Bone marrow smear:
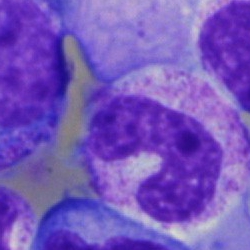
Morphology consistent with a neutrophil (band).